Peripheral blood smear
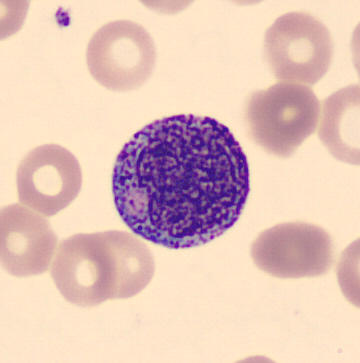 Cell — myelocyte.